Bone marrow aspirate smear.
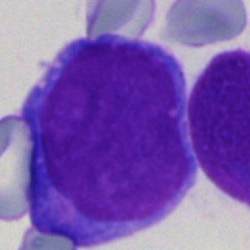

Cell = blast.